Bone marrow smear:
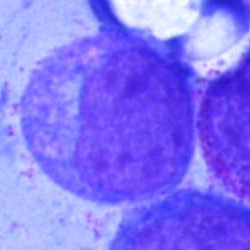The cell shown is a progranulocyte.